Cell of interest centered in the field · bone marrow aspirate smear
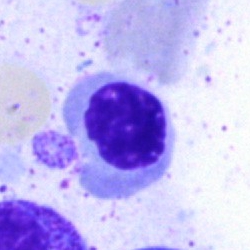 Showing a nucleated red blood cell.